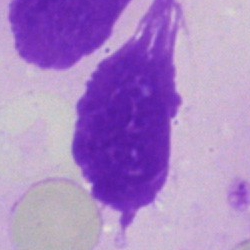Specimen: bone marrow aspirate smear.
Classification: artifact.